Bone marrow smear · brightfield, 40× oil-immersion objective
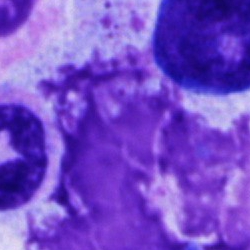Q: What is shown here?
A: An artifact.